Bone marrow smear
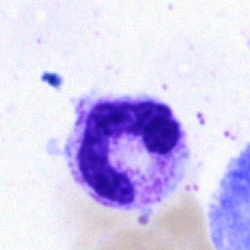Segmented neutrophil.